Bone marrow smear — 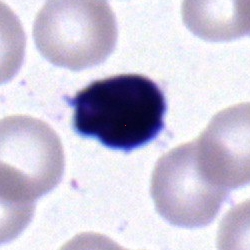 This is a lymphocyte.